Bone marrow smear. 40× oil immersion:
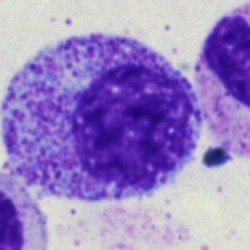Q: What is the morphological classification of this cell?
A: It is a myelocyte.